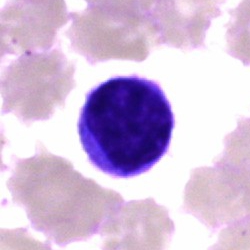Morphology consistent with a plasma cell.